Bone marrow aspirate smear:
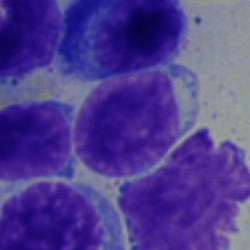Specimen: bone marrow aspirate smear.
Morphological class: lymphocyte.